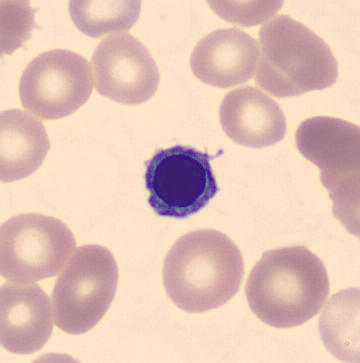

Preparation: MGG-stained; automated cell imaging (CellaVision DM96); peripheral blood smear.

Classification — nucleated red cell.